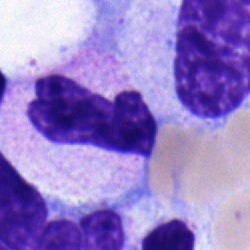Impression → polymorphonuclear neutrophil.